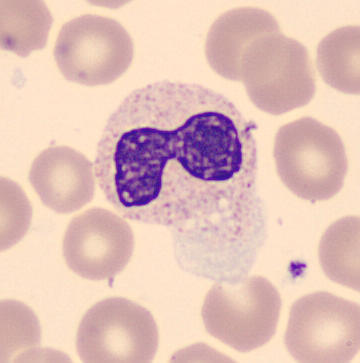

Cell type: band-form neutrophil.